Bone marrow smear: 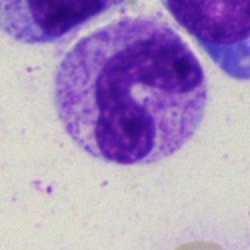
Cell type = neutrophil (band).